Bone marrow aspirate smear — 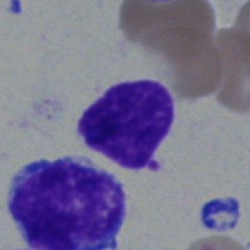The cell shown is a lymphocyte.